Peripheral blood smear.
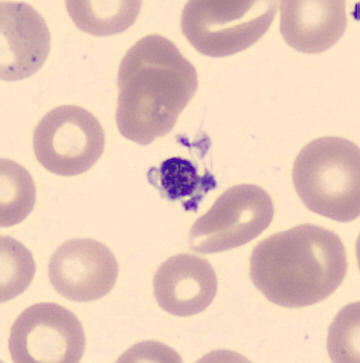
Identified as a platelet.